Bone marrow aspirate smear. Image size 250×250 — 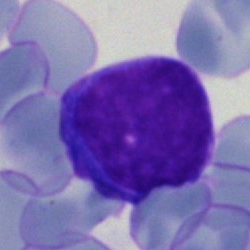

A blast cell.